Cell of interest centered in the field. Bone marrow smear: 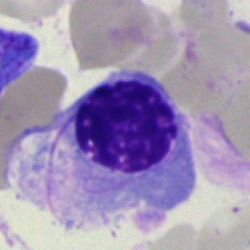
{"cell_type": "nucleated red cell"}